Bone marrow aspirate smear
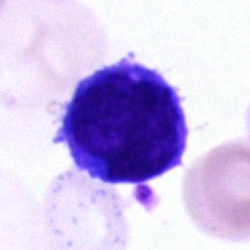Morphology consistent with a blast.